Bone marrow smear: 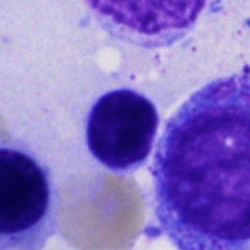

Cell type — lymphocyte.